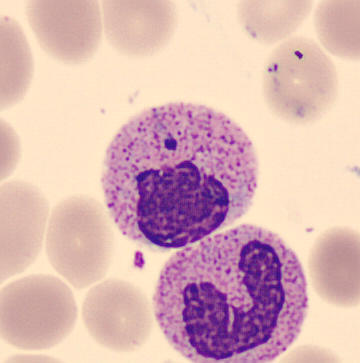

Acquisition: Peripheral blood film.

Morphological class = metamyelocyte.